Brightfield, 40× oil-immersion objective; bone marrow smear
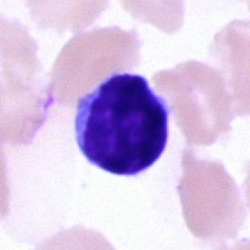Q: What is the morphological classification of this cell?
A: Lymphocyte.